Bone marrow smear.
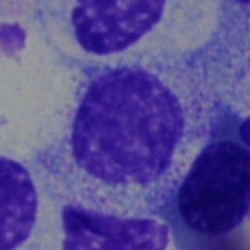

{"cell_type": "myelocyte", "lineage": "myeloid"}